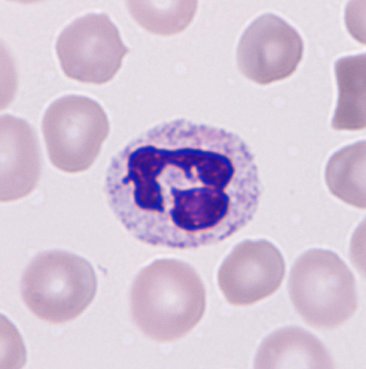Cell = neutrophil.